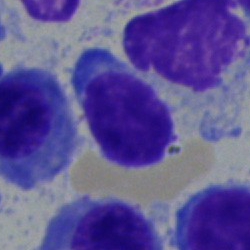 Cell type = lymphocyte.